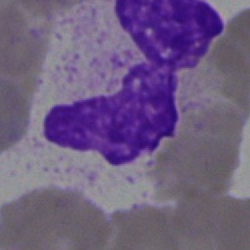Single-cell crop from a bone marrow smear: artefact.